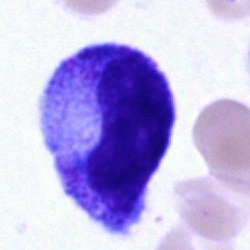{"cell_type": "metamyelocyte", "lineage": "myeloid"}